Bone marrow smear; cell of interest centered in the field; brightfield, 40× oil-immersion objective — 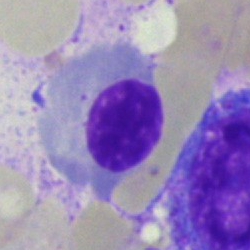

Morphology → normoblast.